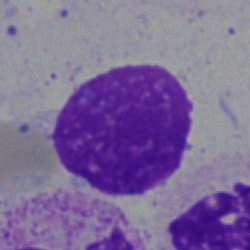The cell shown is an artefact.